Cell of interest centered in the field · bone marrow aspirate smear: 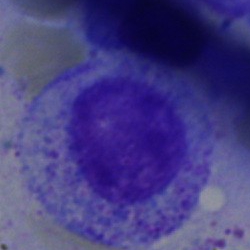Progranulocyte.